Bone marrow aspirate smear — 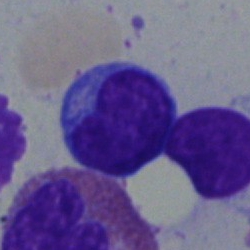 The classification is lymphocyte.